Bone marrow smear
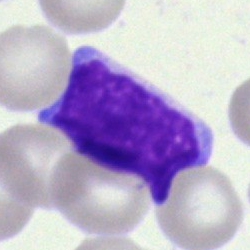 Impression — blast cell.